Field centered on one cell; bone marrow smear; Pappenheim-stained
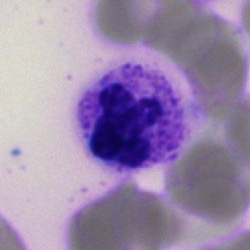Cell type: segmented neutrophil.